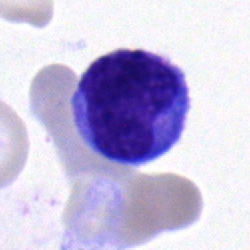 Showing a monocyte.